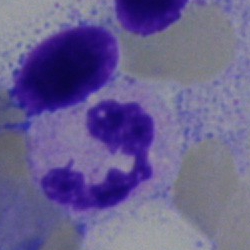 Morphology consistent with a segmented neutrophil.